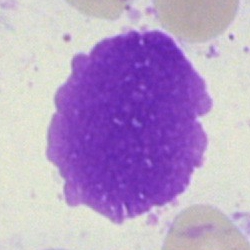

An artifact.